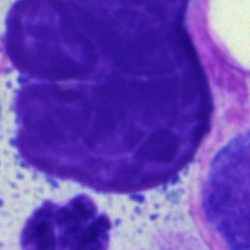 Showing an artifact.